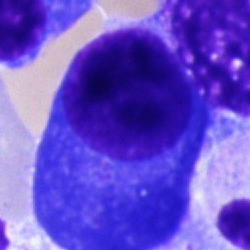
Impression — plasmacyte.